Bone marrow smear: 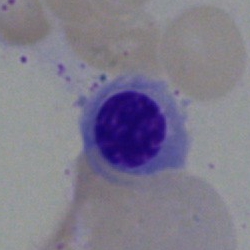 Morphological class — nucleated red blood cell.